Bone marrow smear:
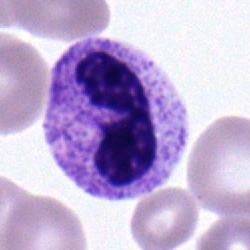

Q: Which cell type is shown here?
A: It is a segmented neutrophil.